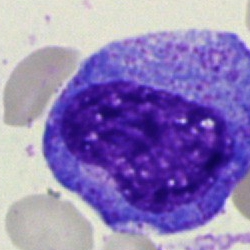
{"cell_type": "promyelocyte", "lineage": "myeloid"}